Peripheral blood smear; Romanowsky-type stain; field centered on one cell
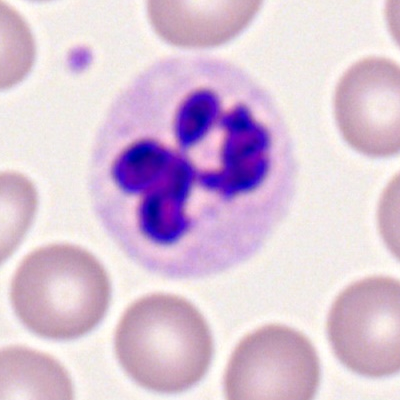Cell at the center identified as a polymorphonuclear neutrophil.